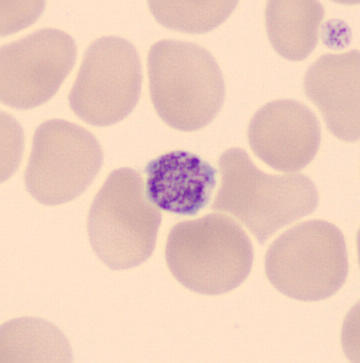 Peripheral blood smear; 360×363; CellaVision DM96.

Cell type — thrombocyte.